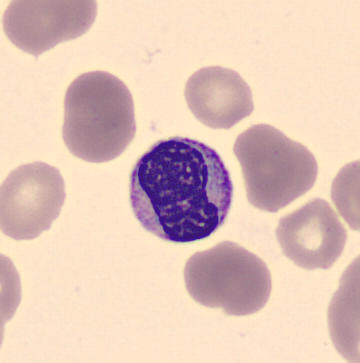
Imaged on a CellaVision DM96 analyser; May Grünwald-Giemsa stain; peripheral blood film.

The cell shown is a metamyelocyte.